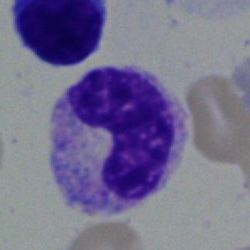

{"cell_type": "metamyelocyte"}